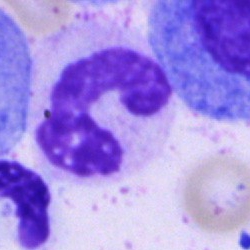Morphological class = stab cell.